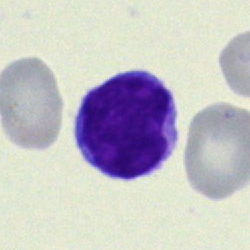

Impression → lymphocyte.